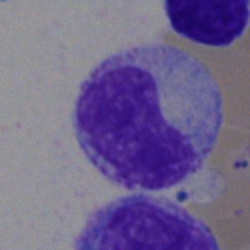
Bone marrow aspirate smear, cell at the center — stab cell.